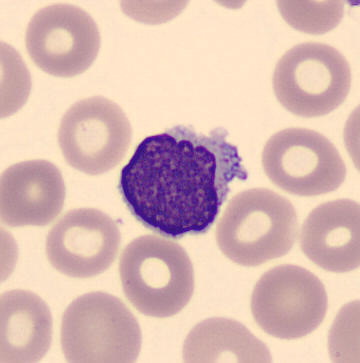 Specimen: peripheral blood film.
Cell type: lymphocyte.
Lineage: lymphoid.